Bone marrow aspirate smear — 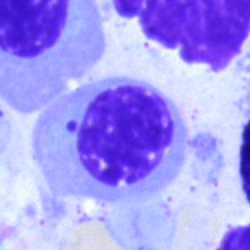

Impression → normoblast.